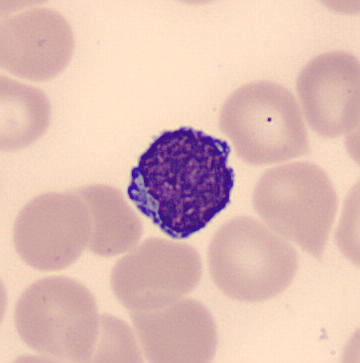 Specimen: peripheral blood film.
Classification: lymphocyte.